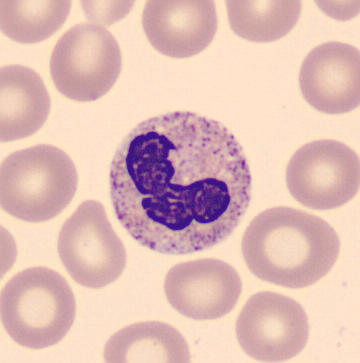 Neutrophil (band).
Image: Peripheral blood film.